Bone marrow aspirate smear:
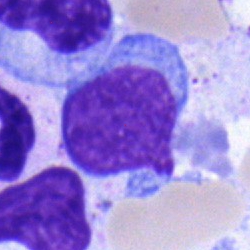

Lymphocyte.